Bone marrow aspirate smear. Cell of interest centered in the field — 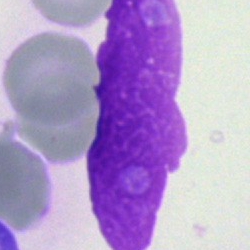

Cell at the center identified as an artifact.